40× objective, oil immersion. Bone marrow smear
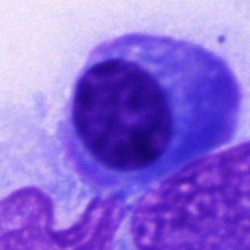

Specimen: bone marrow smear.
Morphological class: plasmacyte.